Cell of interest centered in the field · bone marrow aspirate smear · May-Grünwald-Giemsa/Pappenheim stain — 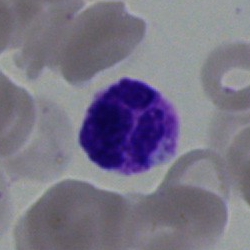
The morphological class is segmented neutrophil.